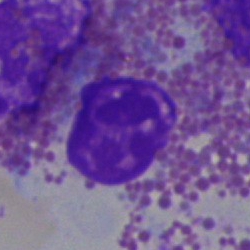

An eosinophilic granulocyte on a bone marrow smear.